Bone marrow smear
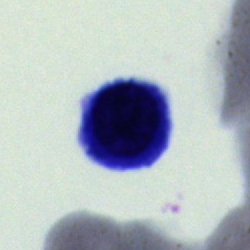 Morphology — artifact.